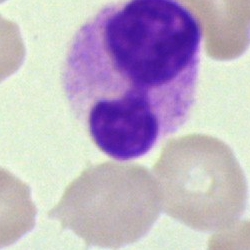
Impression → unidentifiable cell.